Bone marrow aspirate smear. Image size 250×250. Brightfield, 40× oil-immersion objective.
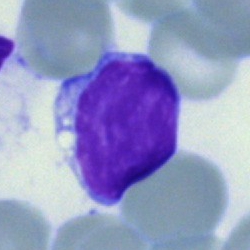

{"cell_type": "lymphocyte", "lineage": "lymphoid"}